MGG-stained. Field centered on one cell. Bone marrow aspirate smear — 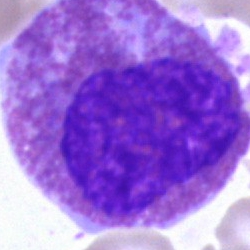
Morphology consistent with an eosinophilic granulocyte.